40× oil immersion · bone marrow aspirate smear · MGG-stained
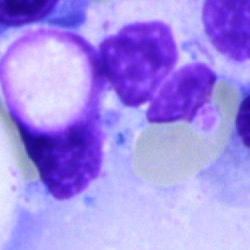 Morphological class: artefact.